Bone marrow aspirate smear
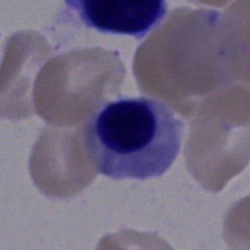 Morphology — normoblast.